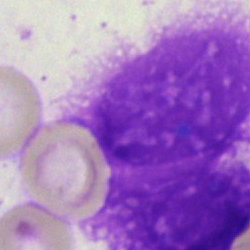

An artefact.